Bone marrow aspirate smear: 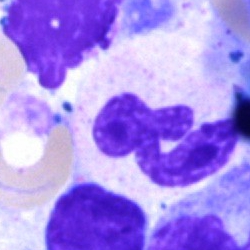 Q: What cell is this?
A: A polymorphonuclear neutrophil.